Bone marrow aspirate smear — 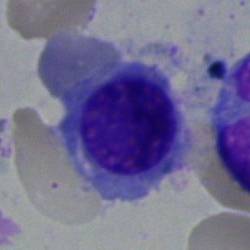

Specimen: bone marrow aspirate smear.
Cell type: normoblast.
Lineage: erythroid.